Bone marrow smear — 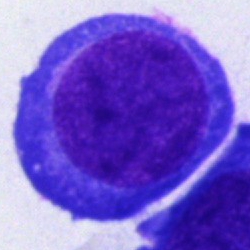
The classification is blast.